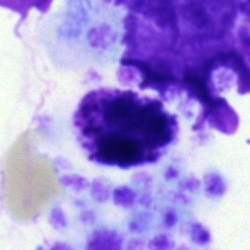
Bone marrow aspirate smear, cell at the center — basophil.